Image size 250×250. Bone marrow smear. Brightfield microscopy, 40× oil immersion.
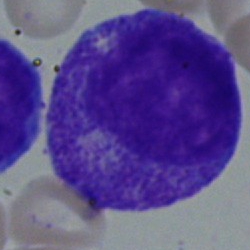 Cell at the center identified as a promyelocyte.